250×250. Cell of interest centered in the field. Bone marrow aspirate smear: 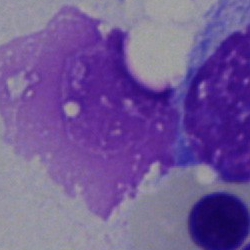 The cell is artefact.